250×250 px. Bone marrow aspirate smear:
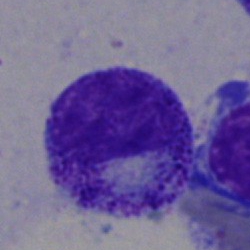

Cell type: myelocyte.